Bone marrow aspirate smear · cell of interest centered in the field · 250 by 250 pixels — 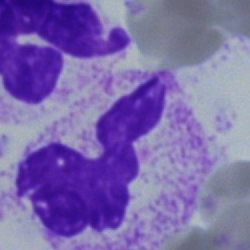

Morphology consistent with a polymorphonuclear neutrophil.